Bone marrow smear
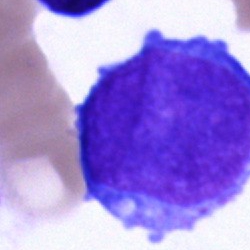 Impression → blast.